Bone marrow smear.
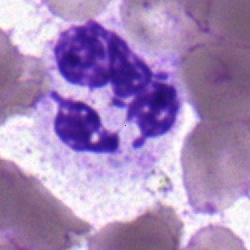

A polymorphonuclear neutrophil.